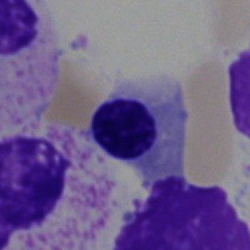 Q: What is the morphological classification of this cell?
A: Nucleated red cell.